Bone marrow aspirate smear; May-Grünwald-Giemsa/Pappenheim stain:
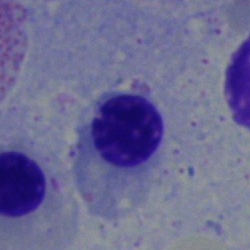 Cell = nucleated red blood cell.